Brightfield microscopy, 40× oil immersion. Bone marrow aspirate smear: 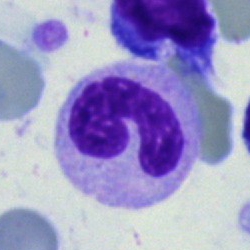

Cell at the center identified as a band neutrophil.